Bone marrow smear. 250×250 px
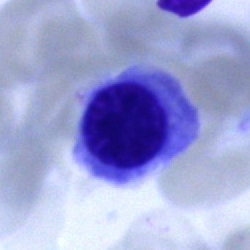A nucleated red cell.